Bone marrow smear. Single-cell crop
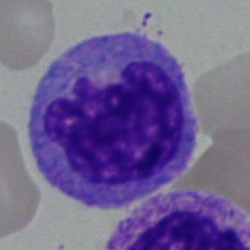

Morphology consistent with a monocyte.